Bone marrow smear — 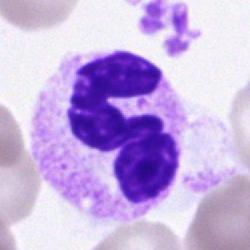Neutrophil (segmented).